250×250 px; bone marrow aspirate smear — 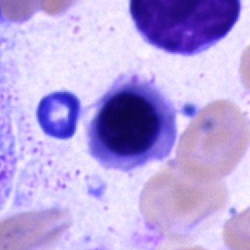
Morphological class = normoblast.